Bone marrow aspirate smear:
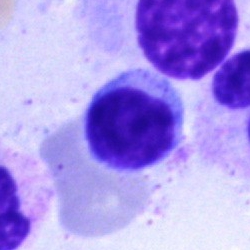Q: Identify the cell.
A: This is a lymphocyte.